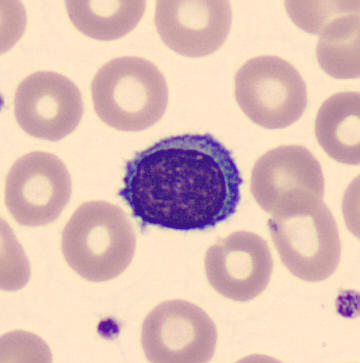A lymphocyte.